Bone marrow aspirate smear
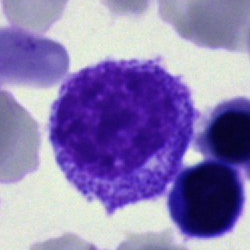This is a promyelocyte.